MGG-stained · bone marrow aspirate smear · 40× oil immersion:
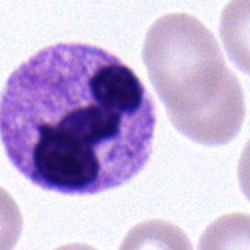 Specimen: bone marrow aspirate smear.
Classification: neutrophil (segmented).
Lineage: myeloid.